Bone marrow aspirate smear:
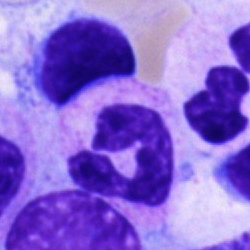Cell type: neutrophil (band).